Bone marrow smear. 40× oil immersion — 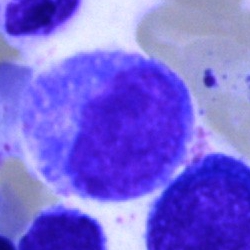 Cell type = progranulocyte.